Image size 250×250 · bone marrow aspirate smear:
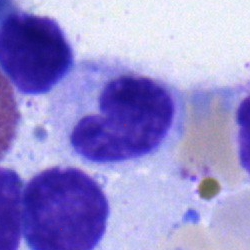

The cell shown is a band neutrophil.